Peripheral blood smear:
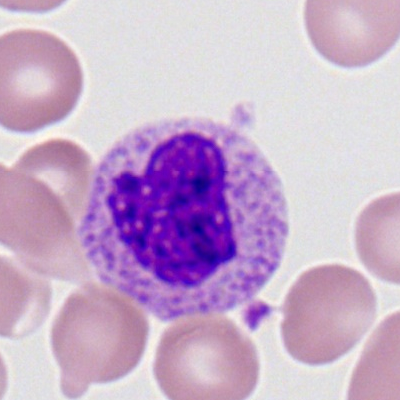 Impression → neutrophil (segmented).